Bone marrow aspirate smear:
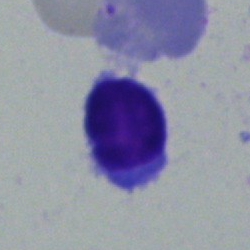
Specimen: bone marrow smear.
Morphological class: lymphocyte.
Lineage: lymphoid.